Brightfield microscopy, 40× oil immersion. Bone marrow aspirate smear: 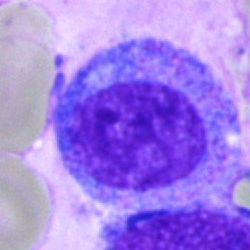 {"cell_type": "progranulocyte"}